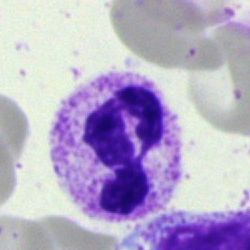
Specimen: bone marrow aspirate smear.
Cell: segmented neutrophil.
Lineage: myeloid.